Bone marrow aspirate smear:
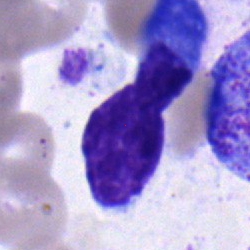Q: What is the morphological classification of this cell?
A: This is a lymphocyte.